Cell of interest centered in the field · 250 by 250 pixels · bone marrow aspirate smear: 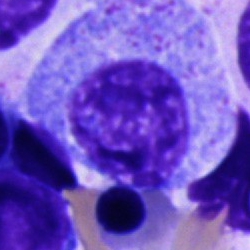Q: What is the morphological classification of this cell?
A: This is a progranulocyte.